May-Grünwald-Giemsa stain; bone marrow aspirate smear; 250 by 250 pixels
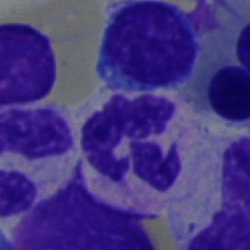Specimen: bone marrow smear.
Classification: polymorphonuclear neutrophil.
Lineage: myeloid.